Bone marrow aspirate smear. Image size 250×250.
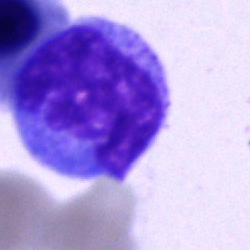

Monocyte.